Peripheral blood smear
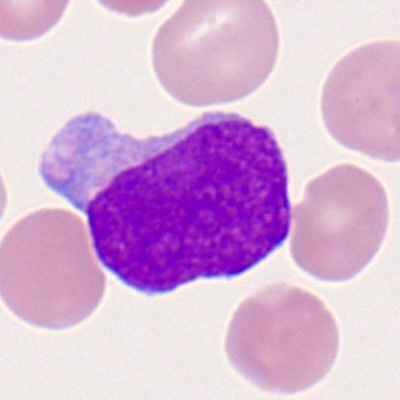 Impression — myeloid blast.